Bone marrow smear:
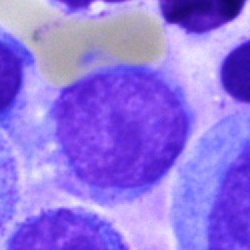

Q: What cell is this?
A: This is a lymphocyte.